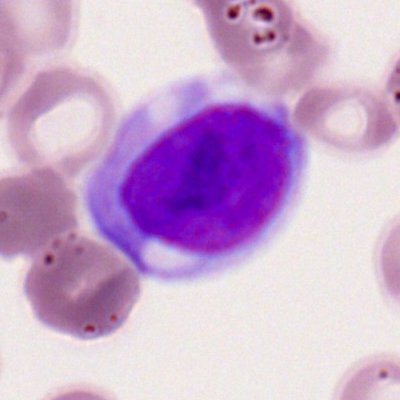
Q: Which cell type is shown here?
A: This is a myeloblast.